250×250 px · bone marrow smear.
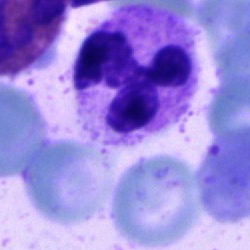
The cell type is segmented neutrophil.